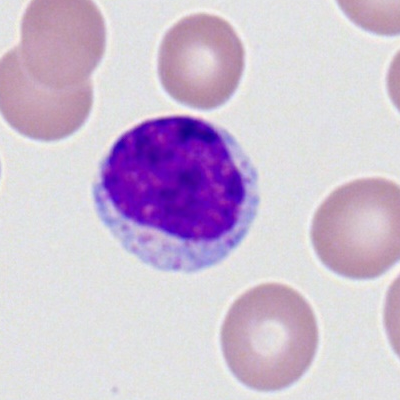
Classification: lymphocyte.